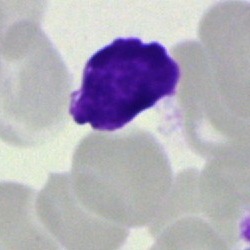
Morphological class: artifact.